Cell of interest centered in the field. Bone marrow smear. May-Grünwald-Giemsa stain.
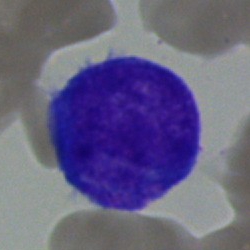 Q: What is the morphological classification of this cell?
A: This is a blast.